Bone marrow smear.
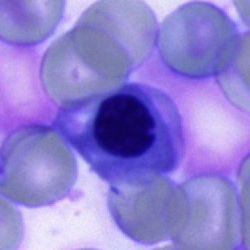 Cell — erythroblast.